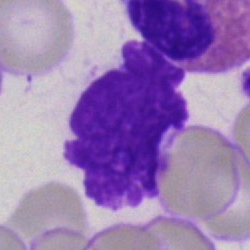 Morphology — artifact.